40× oil immersion. Bone marrow smear. Single-cell crop
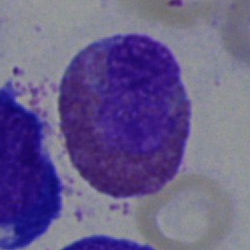Cell at the center identified as an eosinophil.